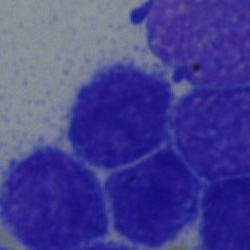{"cell_type": "lymphocyte", "lineage": "lymphoid"}